Bone marrow aspirate smear · single-cell crop: 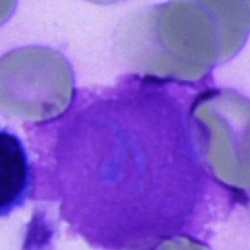
Q: What is shown here?
A: It is an artifact.